Brightfield, 40× oil-immersion objective · bone marrow smear.
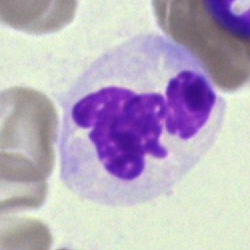 Specimen: bone marrow smear.
Morphological class: neutrophil (segmented).
Lineage: myeloid.